Bone marrow smear — 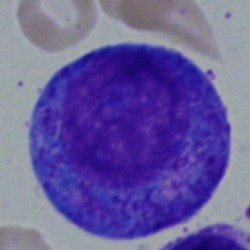
Promyelocyte.